MGG-stained · bone marrow smear · cell of interest centered in the field:
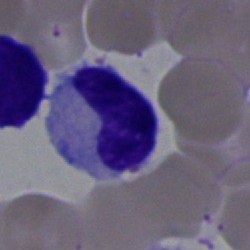Cell at the center identified as a neutrophil (band).